Bone marrow smear:
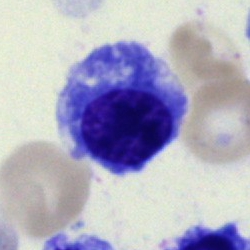

Morphology → nucleated red blood cell.